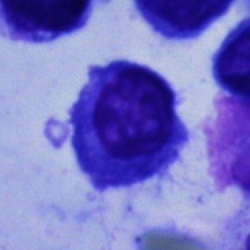
{"cell_type": "erythroblast", "lineage": "erythroid"}